Bone marrow smear: 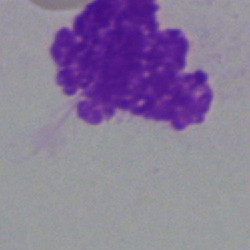 Cell: artifact.